Pappenheim-stained · bone marrow smear
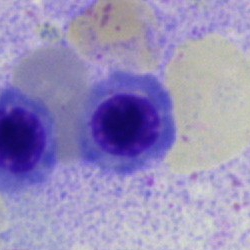

Morphology — normoblast.